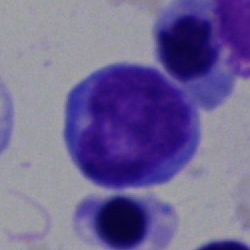Morphological class: blast.